250×250. Bone marrow aspirate smear:
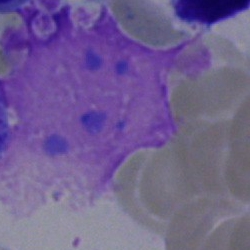
Q: What is shown here?
A: It is an artifact.